Bone marrow smear.
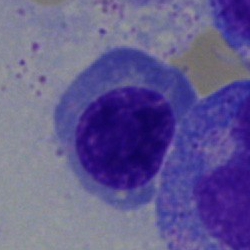

Q: What is the morphological classification of this cell?
A: An erythroblast.